Bone marrow aspirate smear — 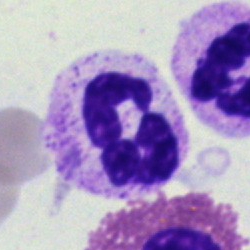Morphology — segmented neutrophil.